250×250 px. Bone marrow smear: 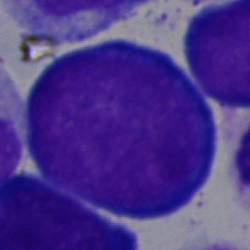

Q: Which cell type is shown here?
A: A pronormoblast.